Bone marrow smear.
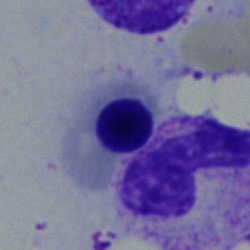

Impression → erythroblast.